Field centered on one cell · bone marrow smear.
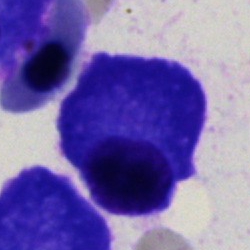 Classification — plasma cell.